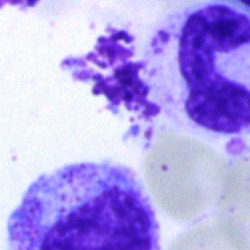

Q: What is shown here?
A: This is an artifact.